40× objective, oil immersion; bone marrow aspirate smear:
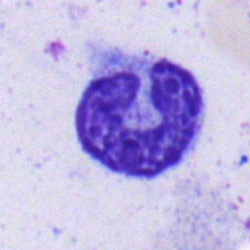Morphology — band-form neutrophil.